Bone marrow aspirate smear — 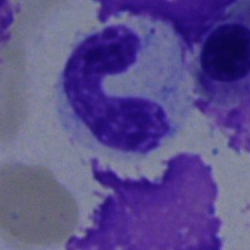Morphological class: polymorphonuclear neutrophil.